Bone marrow smear — 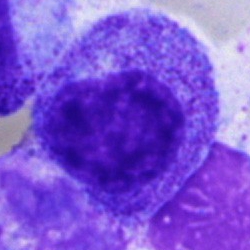 This is a myelocyte.